250×250 · bone marrow smear.
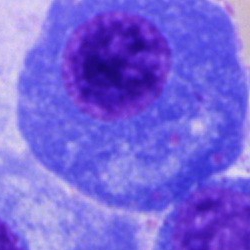 Specimen: bone marrow smear.
Classification: plasmacyte.